Peripheral blood film — 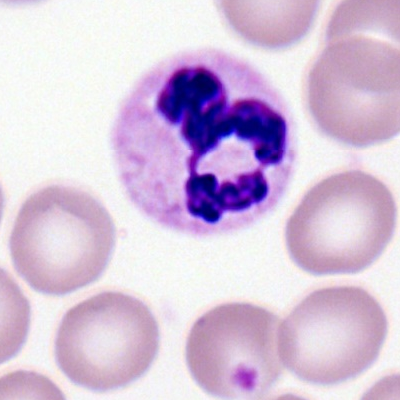A polymorphonuclear neutrophil.